Bone marrow aspirate smear. Image size 250×250. Cell of interest centered in the field.
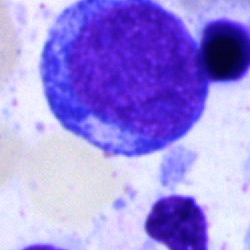
Specimen: bone marrow smear.
Cell type: pronormoblast.
Lineage: erythroid.